Bone marrow smear
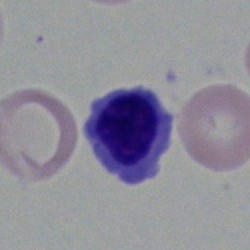This is a nucleated red cell.